Peripheral blood smear
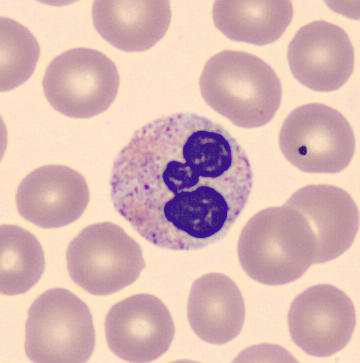Identified as a neutrophil (segmented).